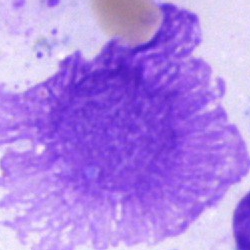Cell type: artifact.